Bone marrow smear. May-Grünwald-Giemsa stain. 40× oil immersion — 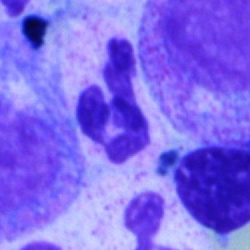Showing a polymorphonuclear neutrophil.